40× oil immersion; bone marrow smear: 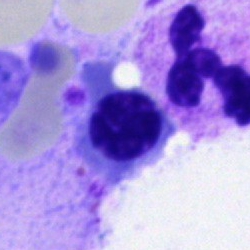

This is an erythroblast.